Bone marrow aspirate smear; 250 by 250 pixels — 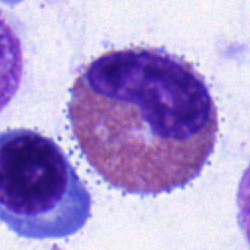Cell type: eosinophil.